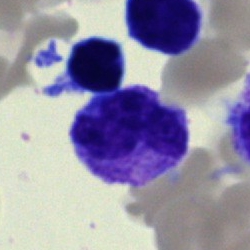Morphological class = polymorphonuclear neutrophil.